Bone marrow aspirate smear. Brightfield, 40× oil-immersion objective.
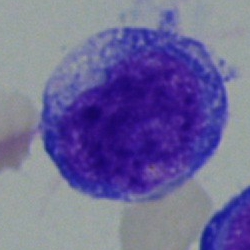
Morphology — blast.